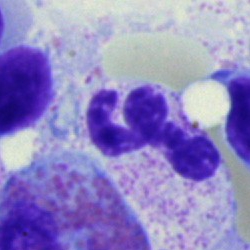
Specimen: bone marrow aspirate smear.
Cell: polymorphonuclear neutrophil.
Lineage: myeloid.